Peripheral blood film
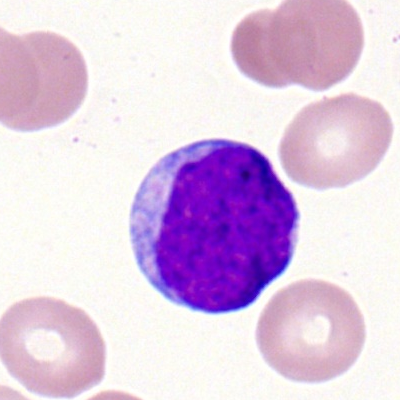
Cell at the center identified as a lymphocyte.